Peripheral blood smear; MGG-stained:
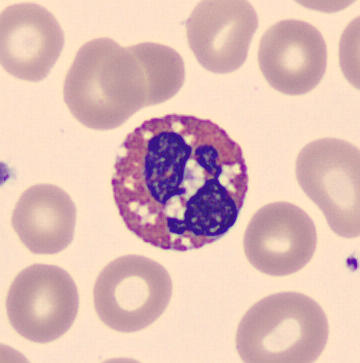
Specimen: peripheral blood smear.
Morphological class: eosinophilic granulocyte.
Lineage: myeloid.